Image size 250×250. Bone marrow aspirate smear: 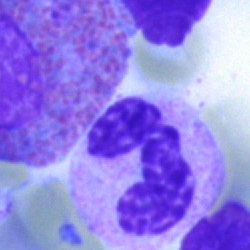

Q: Identify the cell.
A: It is a neutrophil (segmented).